May-Grünwald-Giemsa/Pappenheim stain. Bone marrow aspirate smear — 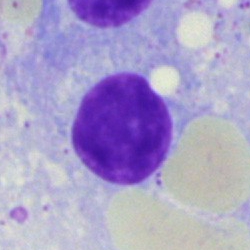
Specimen: bone marrow aspirate smear.
Classification: artefact.